Bone marrow smear
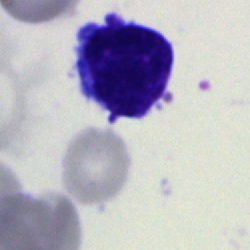 Specimen: bone marrow smear.
Morphological class: blast.